40× objective, oil immersion. Bone marrow aspirate smear.
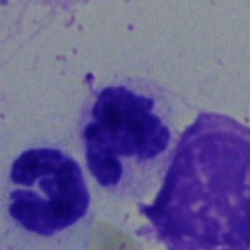
Cell at the center identified as a neutrophil (segmented).